Bone marrow smear
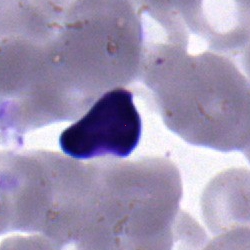
Q: What cell is this?
A: A lymphocyte.